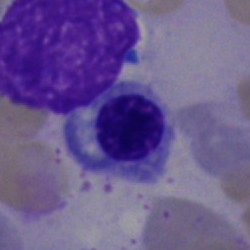Cell: normoblast.